Peripheral blood film:
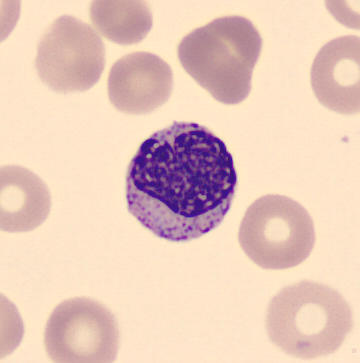

Impression — metamyelocyte.